Field centered on one cell. Bone marrow aspirate smear. May-Grünwald-Giemsa stain.
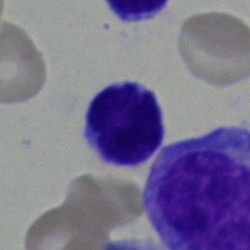Specimen: bone marrow aspirate smear.
Cell type: lymphocyte.
Lineage: lymphoid.